Bone marrow smear; single-cell crop: 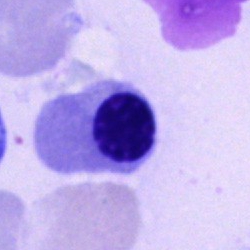

Specimen: bone marrow aspirate smear.
Classification: nucleated red blood cell.
Lineage: erythroid.